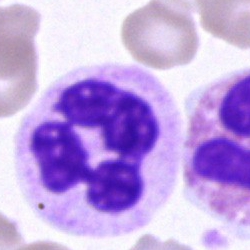
Cell — neutrophil (segmented).